Bone marrow aspirate smear:
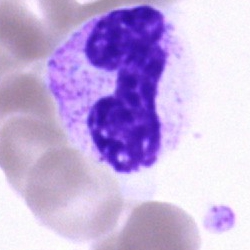Q: What is the morphological classification of this cell?
A: A neutrophil (segmented).